M8 digital microscope (Precipoint), 100× oil immersion. Peripheral blood film:
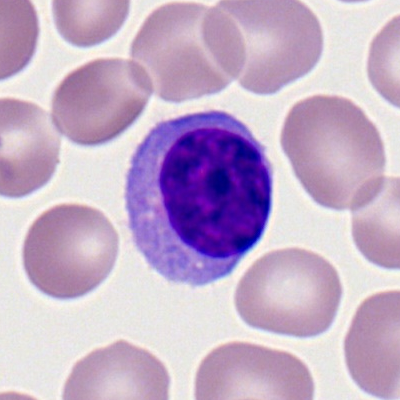
Impression — lymphocyte.